Bone marrow smear; MGG-stained:
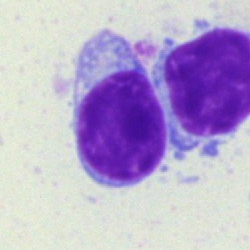 Morphological class — lymphocyte.